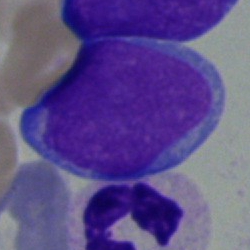 Q: What is shown here?
A: It is a blast.